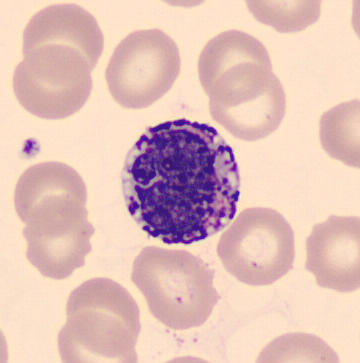Specimen: peripheral blood smear.
Cell type: basophilic granulocyte.
Lineage: myeloid.